Bone marrow aspirate smear.
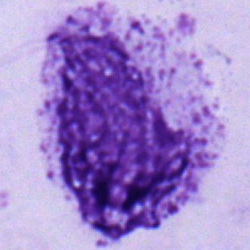

Morphology consistent with a myelocyte.